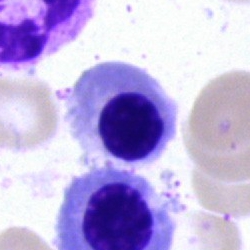
Bone marrow aspirate smear, cell at the center — nucleated red blood cell.